250 by 250 pixels; bone marrow smear: 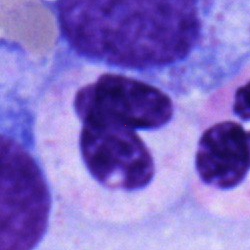Classification — band neutrophil.